Bone marrow smear · May-Grünwald-Giemsa stain.
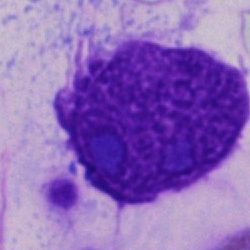 Specimen: bone marrow smear.
Cell type: artefact.